Bone marrow smear.
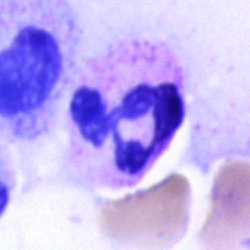

Q: What is the morphological classification of this cell?
A: This is a polymorphonuclear neutrophil.